40× oil immersion · bone marrow aspirate smear · May-Grünwald-Giemsa/Pappenheim stain.
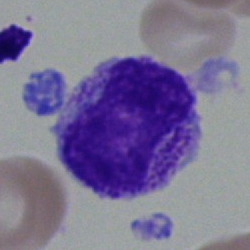Q: What cell is this?
A: A metamyelocyte.